Bone marrow aspirate smear · brightfield microscopy, 40× oil immersion · cell of interest centered in the field: 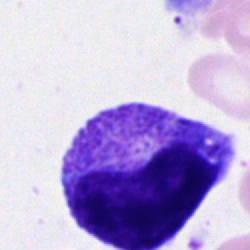
Cell type: metamyelocyte.